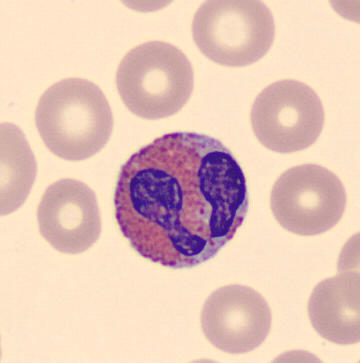
Morphology consistent with an eosinophilic granulocyte.